250 by 250 pixels; bone marrow aspirate smear
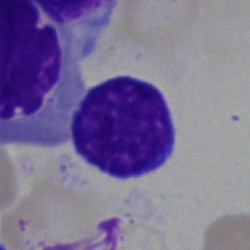Specimen: bone marrow aspirate smear.
Cell: lymphocyte.
Lineage: lymphoid.